Peripheral blood smear; M8 digital microscope (Precipoint), 100× oil immersion.
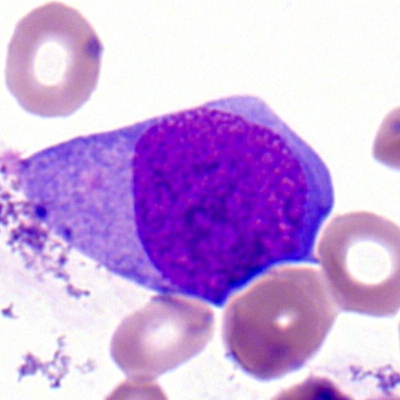 Specimen: peripheral blood film.
Cell: myeloid blast.